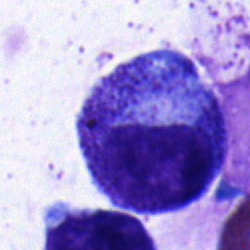

{"cell_type": "progranulocyte", "lineage": "myeloid"}